Bone marrow aspirate smear.
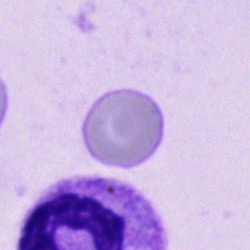

Showing a neutrophil (segmented).